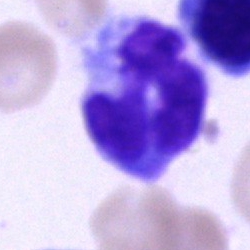

Q: Identify the cell.
A: This is a monocyte.